Bone marrow aspirate smear:
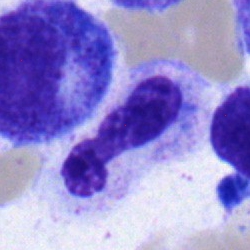

A segmented neutrophil.